Bone marrow aspirate smear. Cell of interest centered in the field
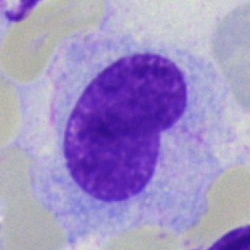 Hairy cell.